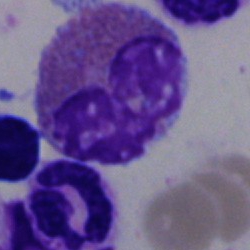
This is an eosinophil.